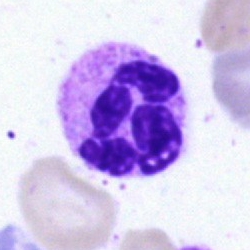
{"cell_type": "polymorphonuclear neutrophil"}